MGG-stained · bone marrow aspirate smear.
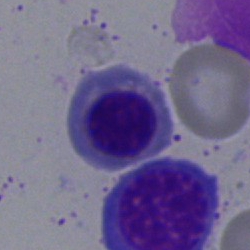 Specimen: bone marrow aspirate smear.
Cell type: nucleated red blood cell.